Bone marrow aspirate smear:
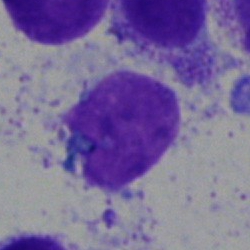
This is an artifact.